Bone marrow smear
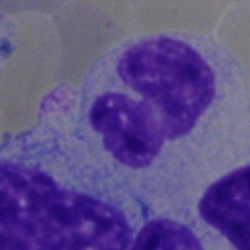Cell at the center identified as a neutrophil (band).